Bone marrow smear · single-cell crop — 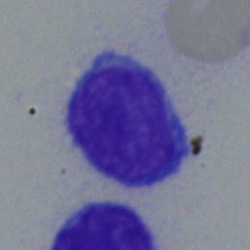

The morphological class is lymphocyte.